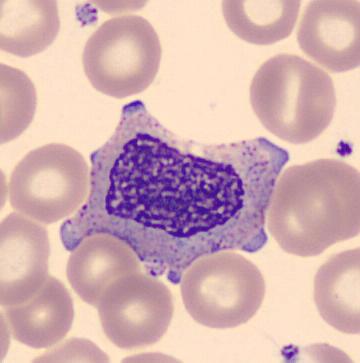

Acquisition: Peripheral blood film. Cell of interest centered in the field.
Q: What is shown here?
A: This is a myelocyte.